Bone marrow aspirate smear — 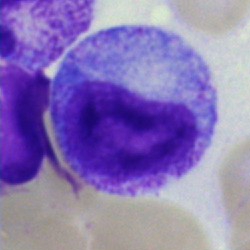

Q: Identify the cell.
A: It is a progranulocyte.